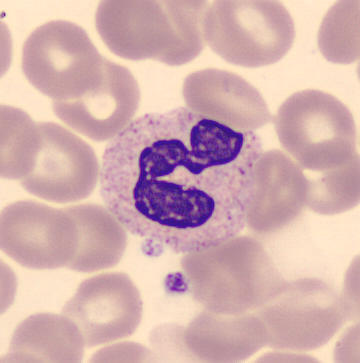 Cell = segmented neutrophil. Peripheral blood smear; cropped around one cell.